250×250. Bone marrow smear. Field centered on one cell.
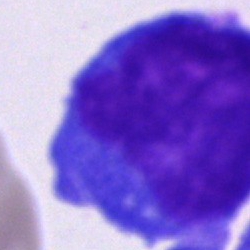

Specimen: bone marrow aspirate smear.
Cell: blast.